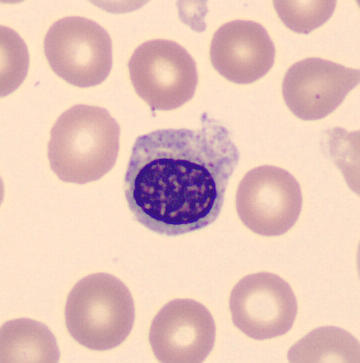Cell at the center identified as an erythroblast.
Image: Peripheral blood film.